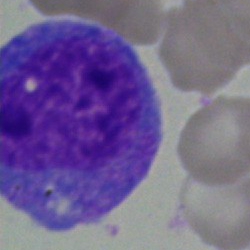

Classification = promyelocyte.